Peripheral blood smear
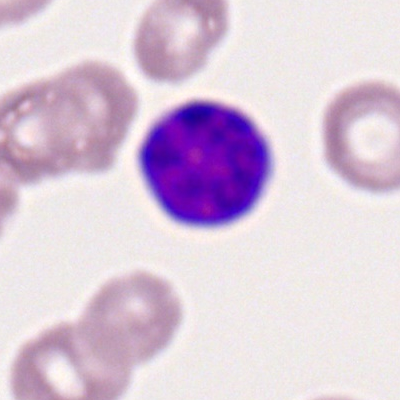Cell — lymphocyte.